Bone marrow aspirate smear.
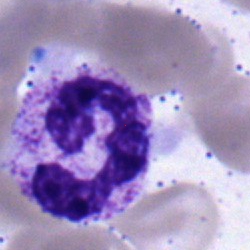 Q: What cell is this?
A: A segmented neutrophil.